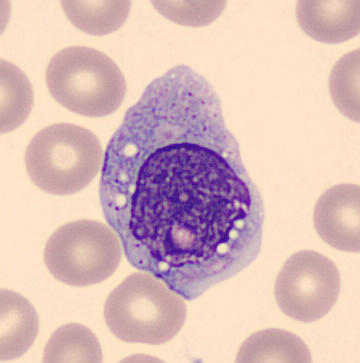

Showing a monocyte.
Preparation: Peripheral blood smear.